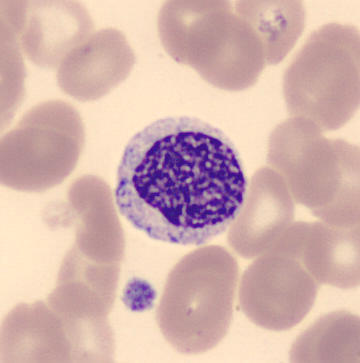

This is a myelocyte.

Peripheral blood smear.